Peripheral blood film — 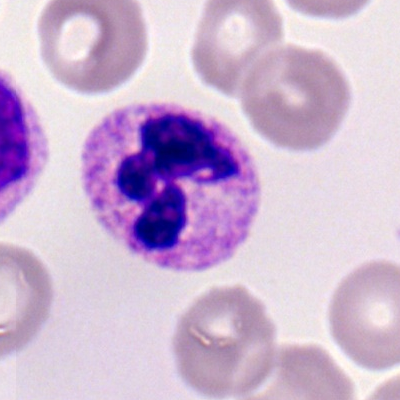 Polymorphonuclear neutrophil.